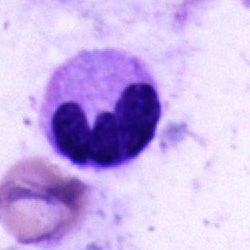 Impression — neutrophil (segmented).